Bone marrow aspirate smear: 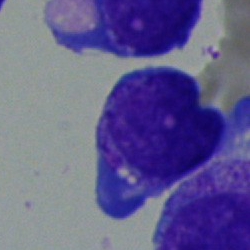 Q: Identify the cell.
A: This is a blast.